Field centered on one cell. Peripheral blood smear. Image size 400×400 — 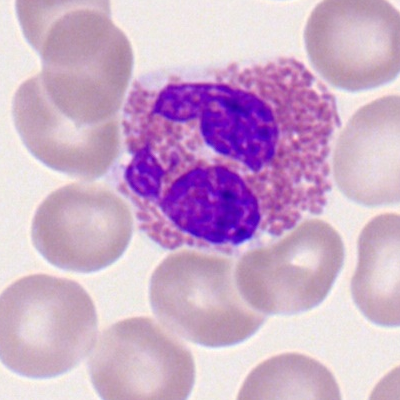 Cell type: eosinophil.